Bone marrow smear: 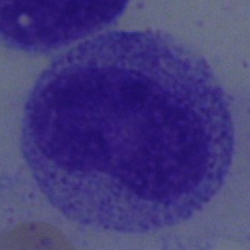

The classification is metamyelocyte.